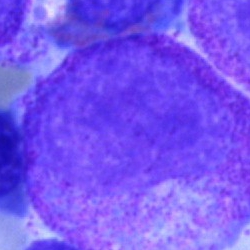Impression — myelocyte.